Bone marrow aspirate smear · brightfield, 40× oil-immersion objective: 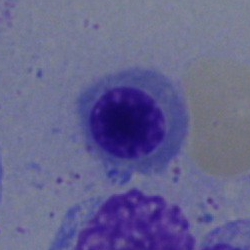
A normoblast.